May-Grünwald-Giemsa stain; bone marrow smear; 40× objective, oil immersion.
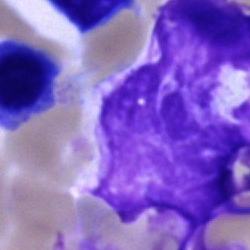

Q: What is shown here?
A: Artefact.